Bone marrow smear: 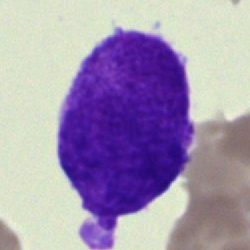
Morphology consistent with a blast cell.